Bone marrow aspirate smear; 40× objective, oil immersion; May-Grünwald-Giemsa/Pappenheim stain
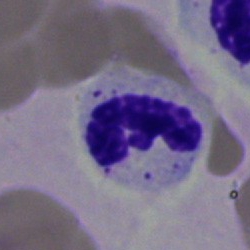

Cell at the center identified as a polymorphonuclear neutrophil.